May-Grünwald-Giemsa/Pappenheim stain; single-cell crop; bone marrow aspirate smear:
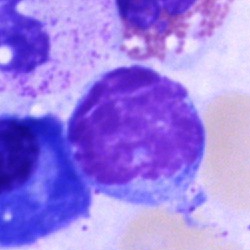

Cell — lymphocyte.